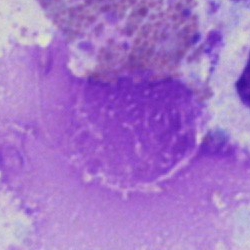
Morphology → artifact.